Bone marrow aspirate smear — 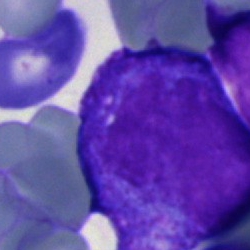

Q: Identify the cell.
A: This is a blast cell.